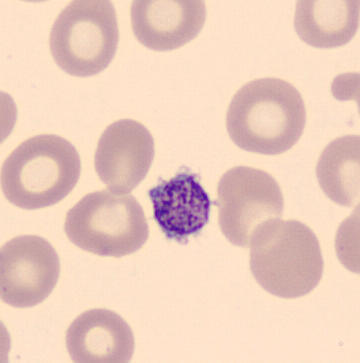 Peripheral blood smear. Q: What is this?
A: It is a platelet.